Peripheral blood smear
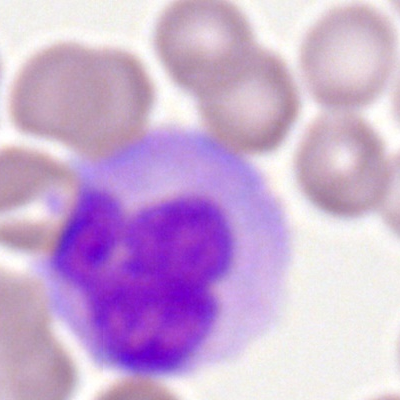

Morphology consistent with a monocyte.